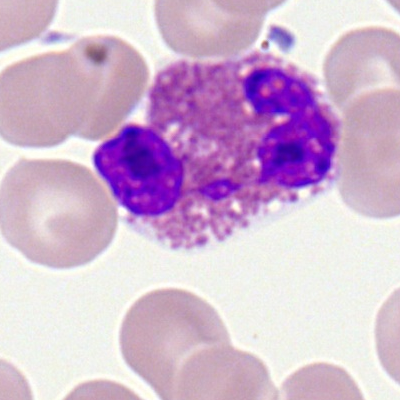
Cell at the center identified as an eosinophil.